Bone marrow aspirate smear
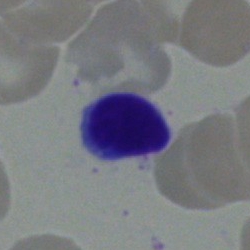

The morphological class is lymphocyte.